Bone marrow aspirate smear: 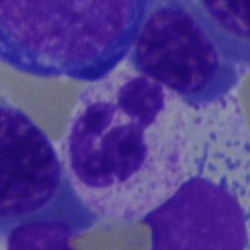Cell type — neutrophil (segmented).